Bone marrow smear. 250×250:
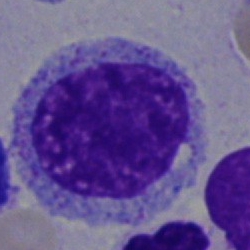
Q: Which cell type is shown here?
A: It is a promyelocyte.